Bone marrow smear:
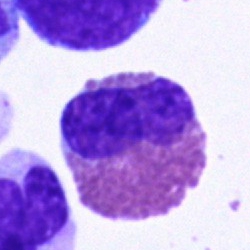

The cell type is eosinophil.